Bone marrow smear · brightfield, 40× oil-immersion objective: 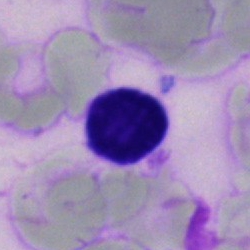 Specimen: bone marrow aspirate smear.
Classification: lymphocyte.